Bone marrow smear.
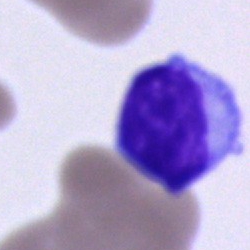 Morphology consistent with a lymphocyte.